Bone marrow aspirate smear: 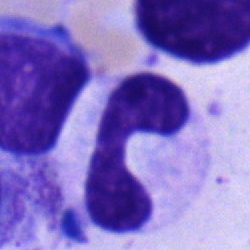
The morphological class is neutrophil (band).